Bone marrow aspirate smear · May-Grünwald-Giemsa stain: 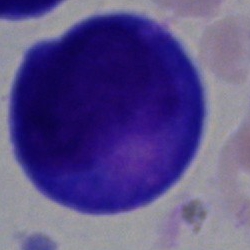Specimen: bone marrow smear.
Classification: blast.